Bone marrow aspirate smear — 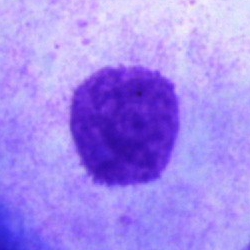 Q: What is shown here?
A: Artefact.